Bone marrow aspirate smear.
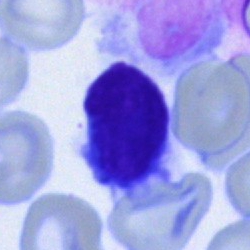Q: What is the morphological classification of this cell?
A: A lymphocyte.